Bone marrow aspirate smear — 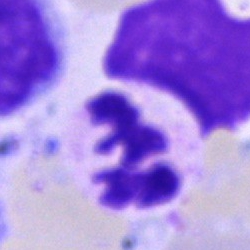 This is a polymorphonuclear neutrophil.